M8 digital microscope (Precipoint), 100× oil immersion; peripheral blood smear:
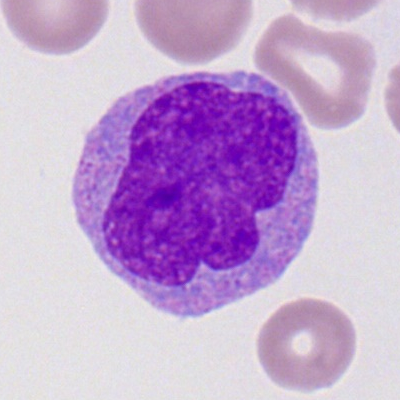Cell: myeloblast.